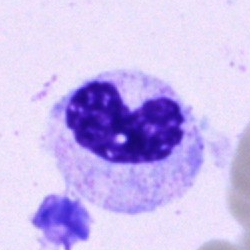
Showing a neutrophil (band).